Field centered on one cell; bone marrow smear; 40× oil immersion: 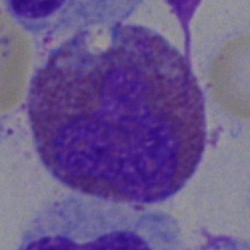 Showing an eosinophil.